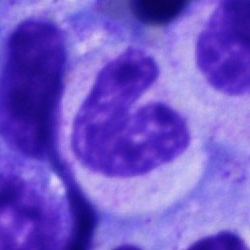

The cell shown is a neutrophil (band).